Bone marrow aspirate smear: 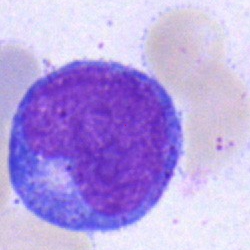
Q: What type of cell is this?
A: A progranulocyte.